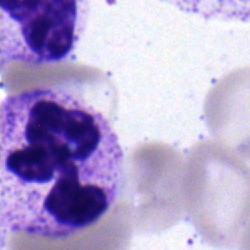Cell — lymphocyte.